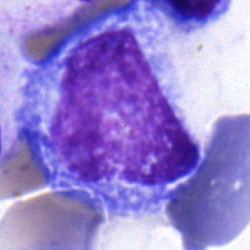 Q: What type of cell is this?
A: It is a promyelocyte.